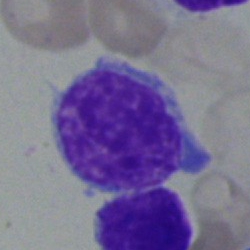 Specimen: bone marrow smear.
Cell type: lymphocyte.
Lineage: lymphoid.